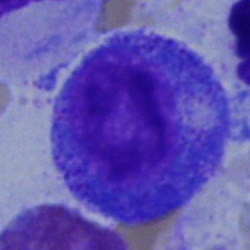 Cell: progranulocyte.